400×400 px. Peripheral blood film: 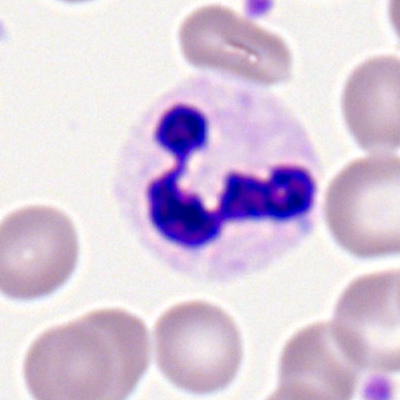Morphological class = neutrophil (segmented).